Peripheral blood film.
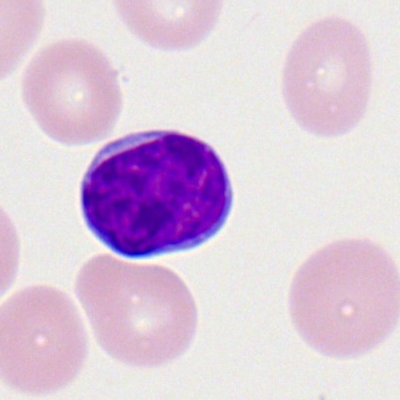
Specimen: peripheral blood film.
Cell type: typical lymphocyte.
Lineage: lymphoid.